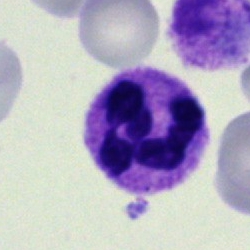

Morphology consistent with a polymorphonuclear neutrophil.